Bone marrow smear.
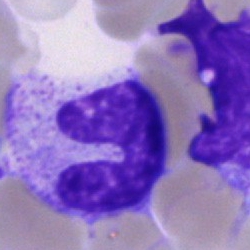Morphology → band-form neutrophil.